Bone marrow smear.
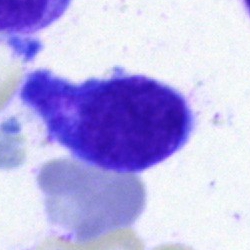
The cell shown is a lymphocyte.